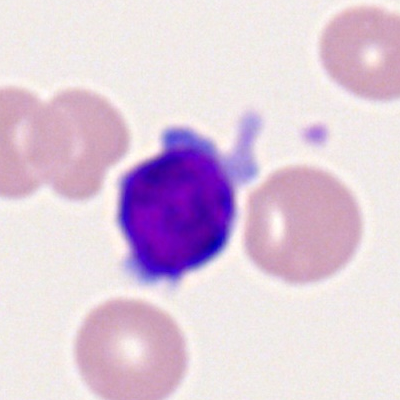 Single-cell crop from a peripheral blood smear: typical lymphocyte.